40× oil immersion · bone marrow aspirate smear:
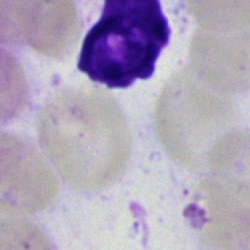Q: What is shown here?
A: This is an artifact.